40× oil immersion · bone marrow smear · cropped around one cell
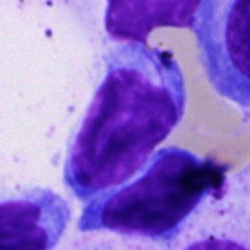
Morphology — lymphocyte.